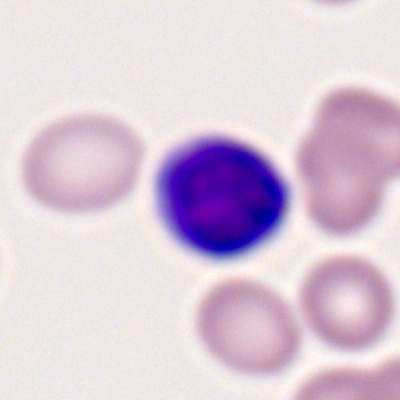
Peripheral blood film, cell at the center — lymphocyte.